Bone marrow smear.
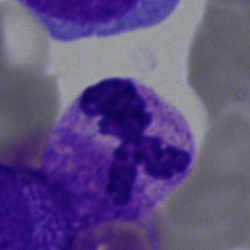 Cell type — neutrophil (segmented).